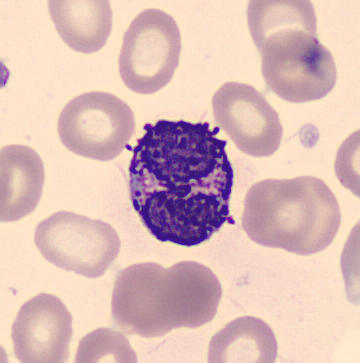Preparation: Automated cell imaging (CellaVision DM96) · peripheral blood smear.
The cell is basophil.